Peripheral blood smear; image size 400×400; 100× objective, oil immersion:
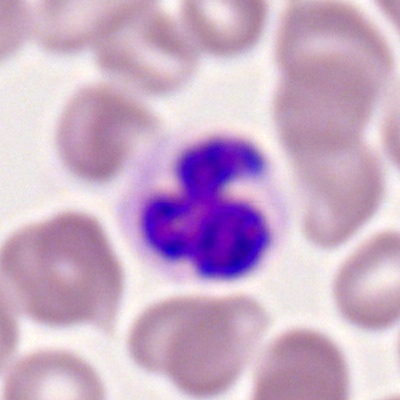

This is a polymorphonuclear neutrophil.